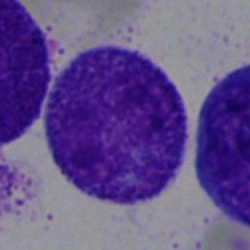
Q: Which cell type is shown here?
A: This is a myelocyte.